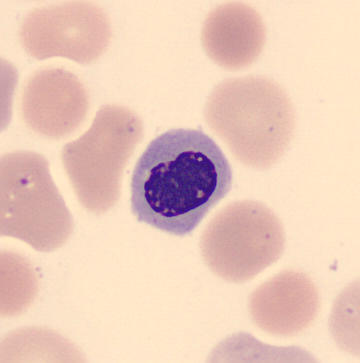{"cell_type": "nucleated red cell", "lineage": "erythroid"}
Preparation: Peripheral blood film.